Bone marrow aspirate smear — 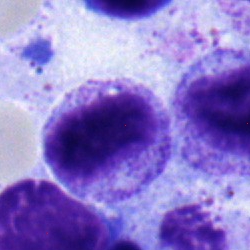

The cell shown is a metamyelocyte.